250×250 px; bone marrow aspirate smear:
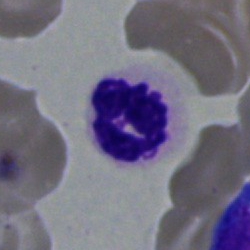Classification — segmented neutrophil.